Bone marrow aspirate smear:
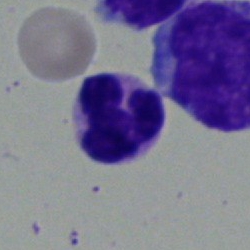 Cell at the center identified as a neutrophil (segmented).